Bone marrow aspirate smear.
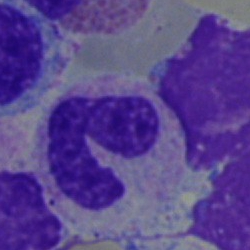Cell at the center identified as a band neutrophil.